Cell of interest centered in the field. Bone marrow smear
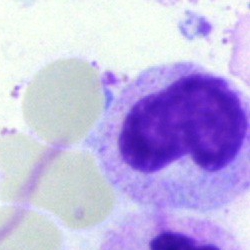Q: What is shown here?
A: A stab cell.